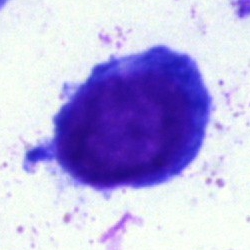
Cell type = proerythroblast.